Bone marrow aspirate smear.
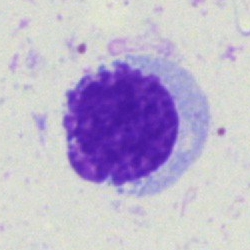Q: What is shown here?
A: An artifact.